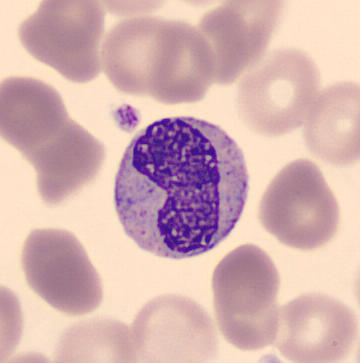Specimen: peripheral blood smear.
Classification: metamyelocyte.
Lineage: myeloid.